Bone marrow smear. Pappenheim-stained. Image size 250×250:
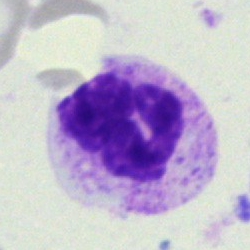

Morphology consistent with a segmented neutrophil.